Bone marrow aspirate smear; 250×250 px.
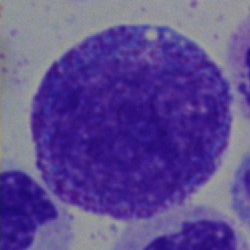Q: What type of cell is this?
A: Promyelocyte.